Bone marrow smear.
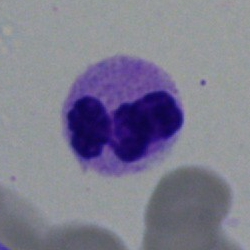Morphology — polymorphonuclear neutrophil.